Single-cell crop · Pappenheim-stained · bone marrow smear.
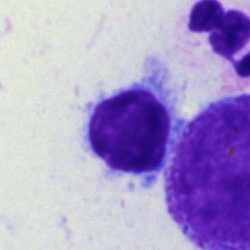
Cell at the center identified as a lymphocyte.